40× objective, oil immersion. Bone marrow aspirate smear
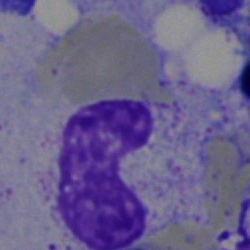 Stab cell.